Bone marrow aspirate smear:
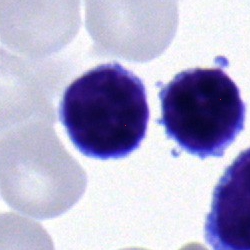Cell type — lymphocyte.